Peripheral blood smear — 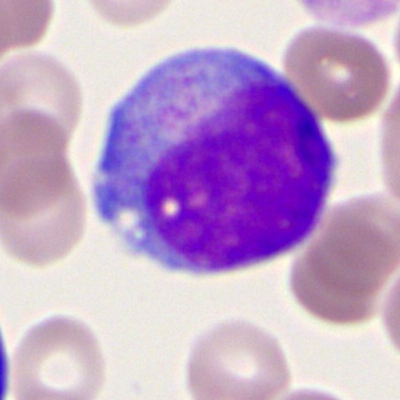
Cell — promyelocyte.